Bone marrow smear.
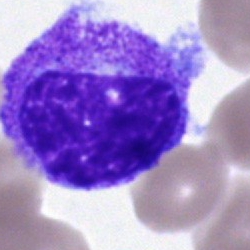 Q: What is the morphological classification of this cell?
A: Myelocyte.